Bone marrow aspirate smear · brightfield microscopy, 40× oil immersion · single-cell crop: 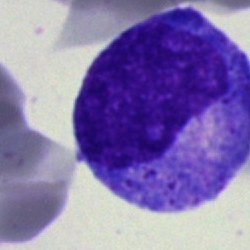 Showing a promyelocyte.